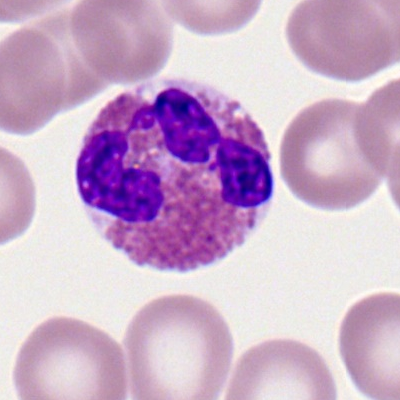

Eosinophil.